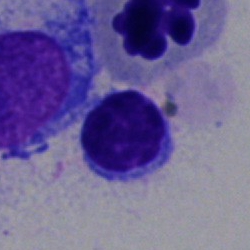 Bone marrow smear showing a lymphocyte.